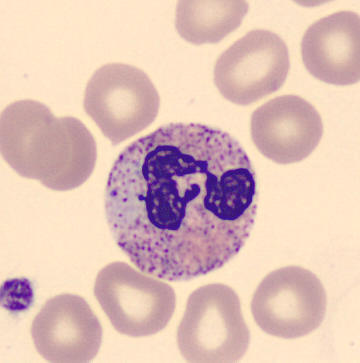 Morphology → polymorphonuclear neutrophil.
Automated cell imaging (CellaVision DM96); peripheral blood film; field centered on one cell.